Bone marrow smear — 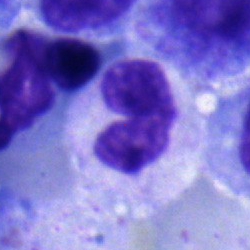

Classification — stab cell.